Pappenheim-stained; bone marrow aspirate smear.
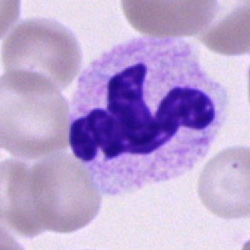

The cell shown is a segmented neutrophil.